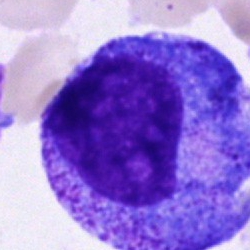

Impression — progranulocyte.